Bone marrow aspirate smear · brightfield, 40× oil-immersion objective
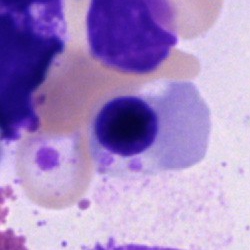

Morphological class = nucleated red cell.